May-Grünwald-Giemsa/Pappenheim stain; bone marrow smear.
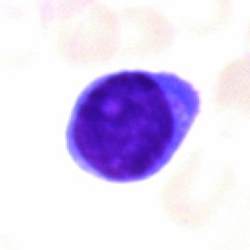 Specimen: bone marrow aspirate smear.
Morphological class: lymphocyte.
Lineage: lymphoid.